Image size 250×250. Bone marrow smear. May-Grünwald-Giemsa/Pappenheim stain: 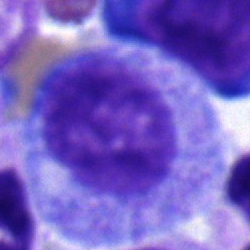Morphology — promyelocyte.